Bone marrow aspirate smear; 250×250 px
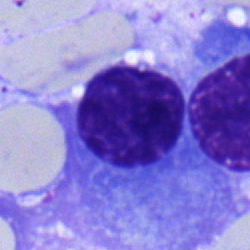Plasma cell.